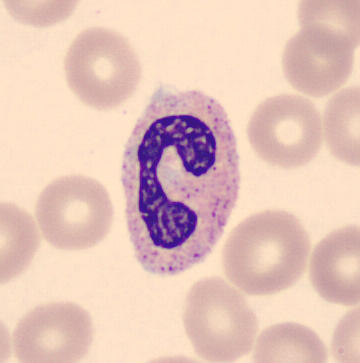

From a peripheral blood smear: a band neutrophil.